Bone marrow aspirate smear:
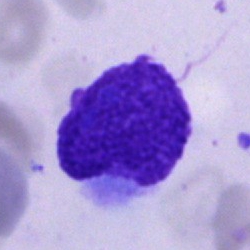
Cell — artefact.